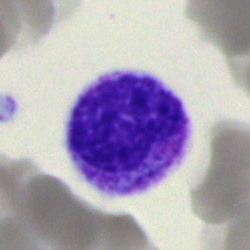

Cell: band-form neutrophil.